Peripheral blood film · field centered on one cell:
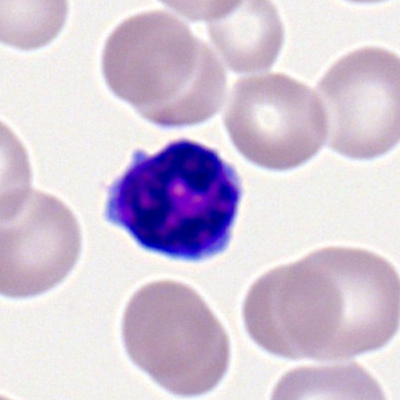

Cell at the center identified as a typical lymphocyte.